Bone marrow aspirate smear:
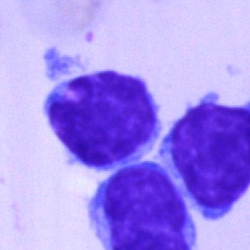 Q: What type of cell is this?
A: It is a lymphocyte.